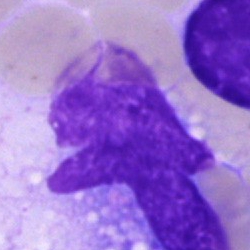 Specimen: bone marrow aspirate smear.
Classification: artefact.